Bone marrow smear; 40× objective, oil immersion — 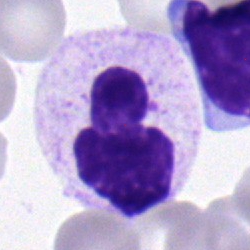

Impression — polymorphonuclear neutrophil.